Romanowsky stain; peripheral blood film; 400×400.
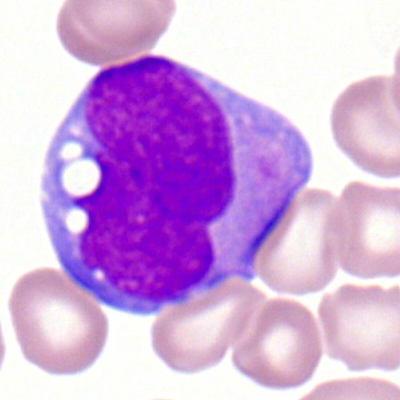Specimen: peripheral blood smear.
Cell type: myeloid blast.
Lineage: myeloid.